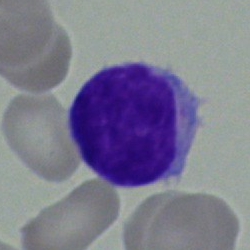

Cell = lymphocyte.